Bone marrow aspirate smear. 250 by 250 pixels
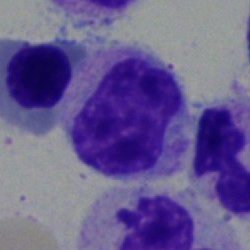

This is a metamyelocyte.